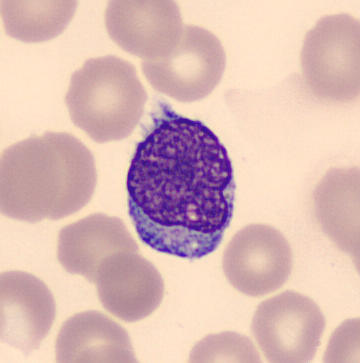 Peripheral blood smear. Classification — monocyte.